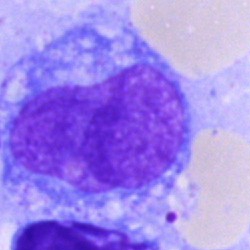
The cell shown is a monocyte.